Bone marrow smear:
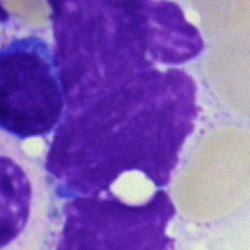

Specimen: bone marrow smear.
Cell type: artefact.